Bone marrow aspirate smear; single-cell crop
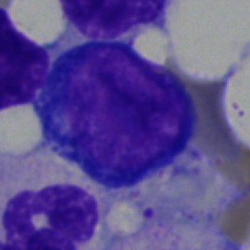Morphological class: pronormoblast.